Image size 250×250; bone marrow aspirate smear.
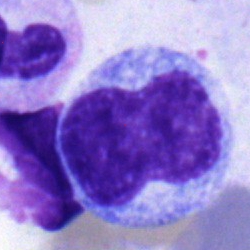
The classification is metamyelocyte.